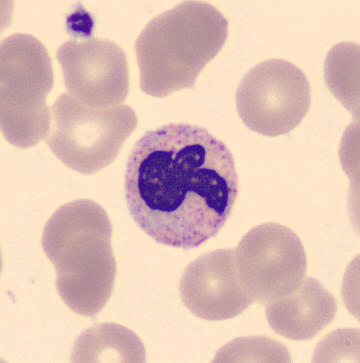Acquisition: Peripheral blood smear · MGG-stained. Impression → stab cell.